Brightfield, 40× oil-immersion objective · bone marrow smear · single-cell crop:
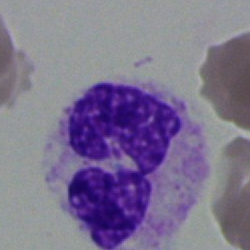

The classification is neutrophil (segmented).